Bone marrow smear
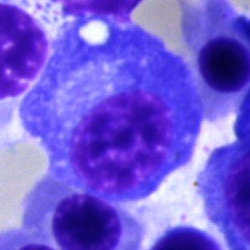

Cell at the center identified as a plasmacyte.